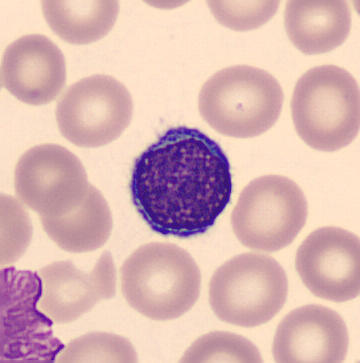

A lymphocyte.

Preparation: Peripheral blood smear.